Bone marrow smear — 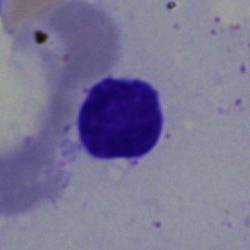

Specimen: bone marrow aspirate smear.
Cell type: lymphocyte.
Lineage: lymphoid.